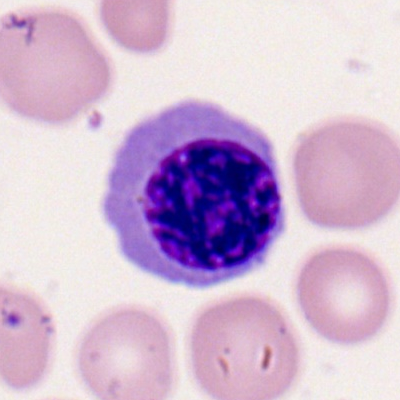

A normoblast.